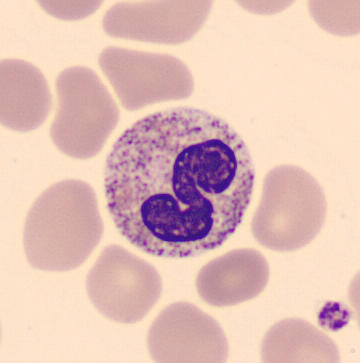 Morphology → stab cell. Peripheral blood film.